Bone marrow aspirate smear
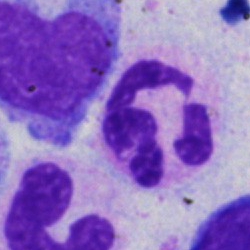
Specimen: bone marrow smear.
Morphological class: polymorphonuclear neutrophil.